Single-cell crop; bone marrow smear — 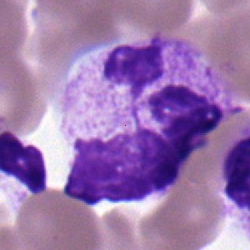Impression → polymorphonuclear neutrophil.